250×250 · field centered on one cell · bone marrow aspirate smear: 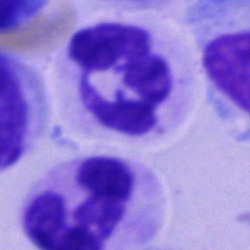 Morphological class = segmented neutrophil.